Peripheral blood film:
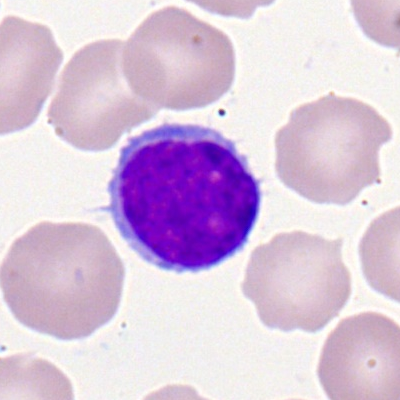 Cell = typical lymphocyte.